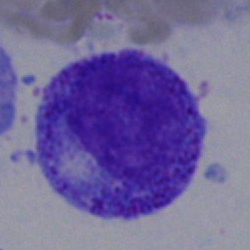
Cell at the center identified as a promyelocyte.